Bone marrow smear — 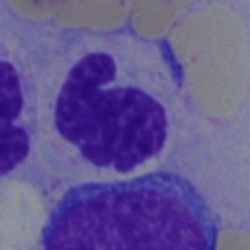
{"cell_type": "neutrophil (segmented)", "lineage": "myeloid"}